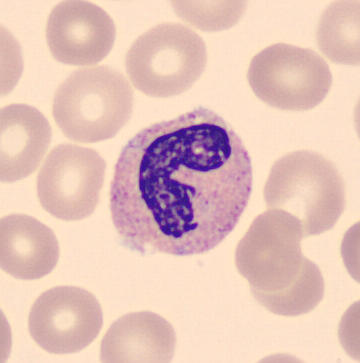
Showing a neutrophil (band).
Peripheral blood smear.